Cropped around one cell; bone marrow smear; May-Grünwald-Giemsa/Pappenheim stain
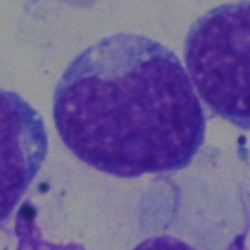

Q: What cell is this?
A: This is a blast cell.